Bone marrow aspirate smear. Cropped around one cell
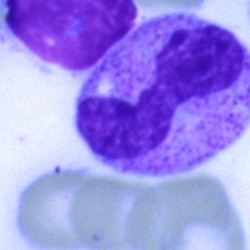Q: Which cell type is shown here?
A: It is a neutrophil (band).